Pappenheim-stained. Bone marrow aspirate smear. Cropped around one cell
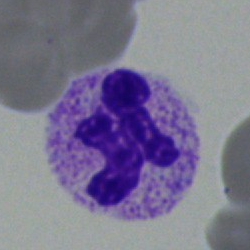
Morphology → segmented neutrophil.